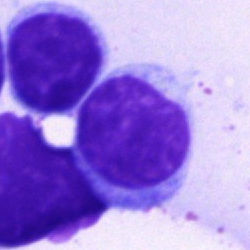
Specimen: bone marrow smear.
Classification: lymphocyte.
Lineage: lymphoid.